Bone marrow smear. Image size 250×250.
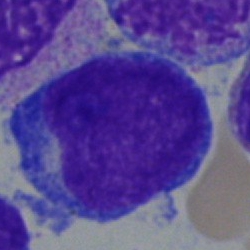

Specimen: bone marrow aspirate smear.
Cell type: blast.